Bone marrow smear
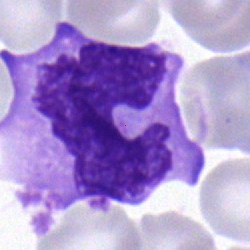 Cell type — monocyte.